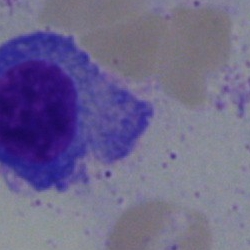
Cell: plasmacyte.